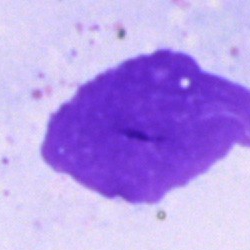 Specimen: bone marrow smear.
Cell type: artifact.